Bone marrow aspirate smear
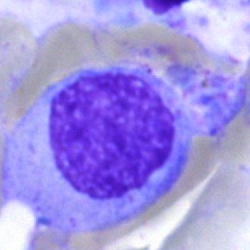Morphological class: artifact.